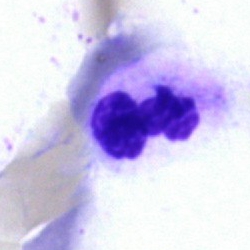 Showing a neutrophil (segmented).